Peripheral blood film
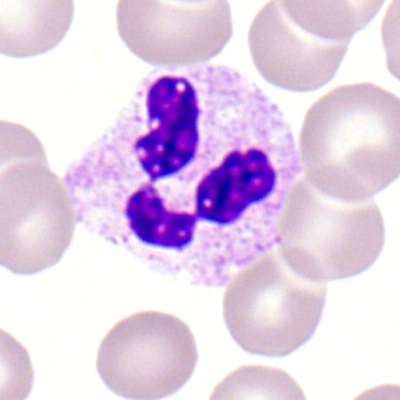

Showing a polymorphonuclear neutrophil.